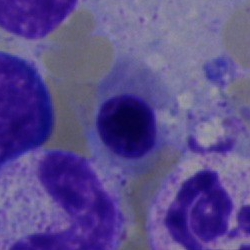 {"cell_type": "normoblast", "lineage": "erythroid"}